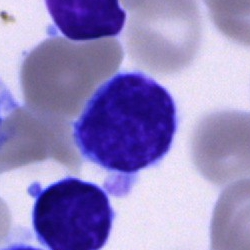The cell shown is a lymphocyte.